Bone marrow smear.
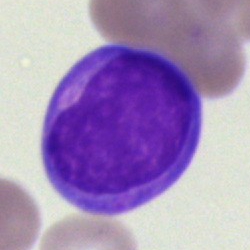
Specimen: bone marrow aspirate smear.
Cell: blast cell.